Bone marrow aspirate smear · cropped around one cell.
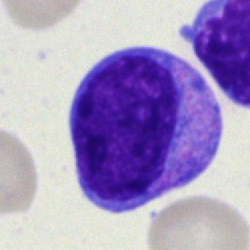
Cell: blast.